400 by 400 pixels. Peripheral blood film: 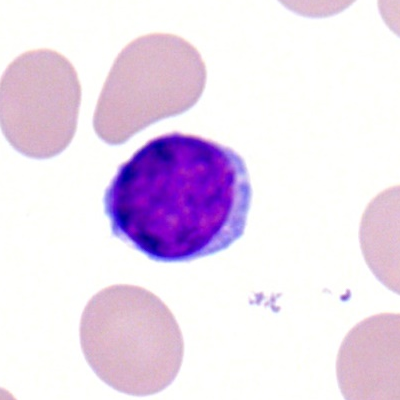Cell at the center identified as a typical lymphocyte.